Peripheral blood smear: 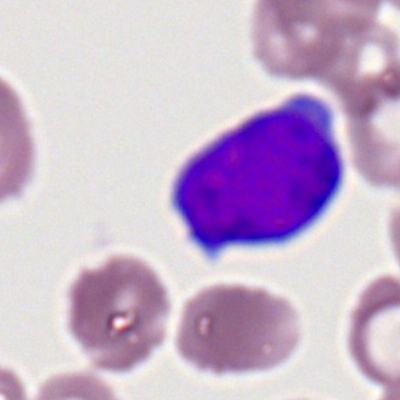
Q: What type of cell is this?
A: It is a myeloid blast.